Bone marrow smear
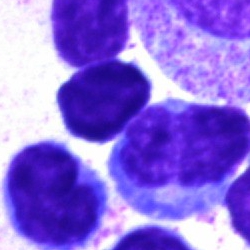The classification is lymphocyte.